Bone marrow smear. Brightfield microscopy, 40× oil immersion.
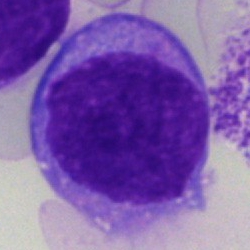

Blast.